Bone marrow aspirate smear:
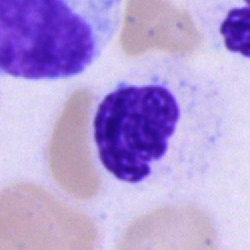

Morphology → polymorphonuclear neutrophil.